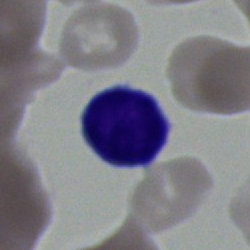

{"cell_type": "lymphocyte"}